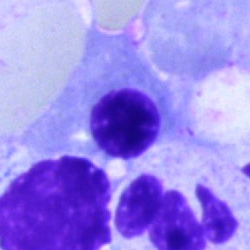

{"cell_type": "normoblast", "lineage": "erythroid"}